Bone marrow aspirate smear — 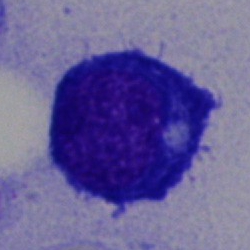Proerythroblast.